Bone marrow aspirate smear. Image size 250×250 — 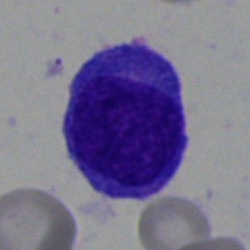The classification is lymphocyte.